MGG-stained · peripheral blood smear:
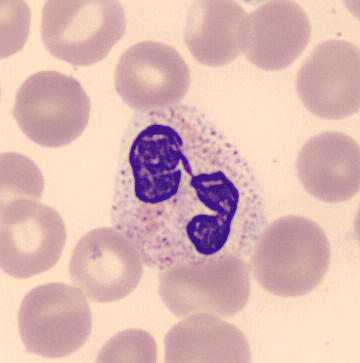 The cell is neutrophil (segmented).